Bone marrow smear: 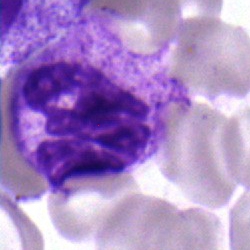

Impression → polymorphonuclear neutrophil.